Peripheral blood smear · image size 360×363 · cell of interest centered in the field.
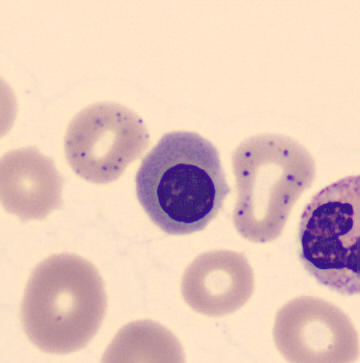 Specimen: peripheral blood film.
Cell type: nucleated red cell.
Lineage: erythroid.